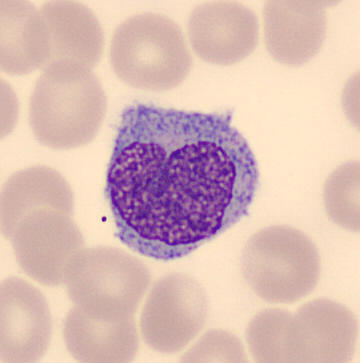

Peripheral blood film, cell at the center — monocyte.